Brightfield microscopy, 40× oil immersion; bone marrow aspirate smear; Pappenheim-stained:
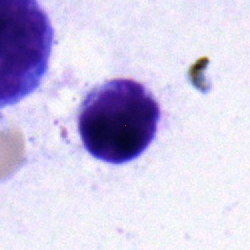 The cell type is lymphocyte.